250 by 250 pixels. Bone marrow smear
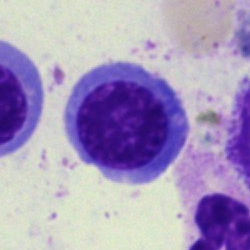Specimen: bone marrow aspirate smear.
Morphological class: nucleated red blood cell.